Bone marrow aspirate smear · Pappenheim-stained — 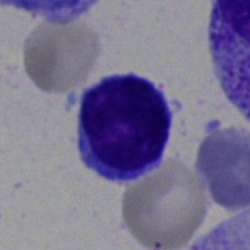{"cell_type": "lymphocyte"}